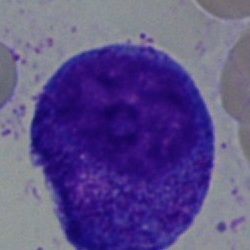

{"cell_type": "progranulocyte", "lineage": "myeloid"}